Bone marrow smear.
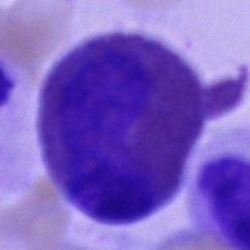
Eosinophilic granulocyte.